May-Grünwald-Giemsa stain. Bone marrow aspirate smear. Brightfield, 40× oil-immersion objective
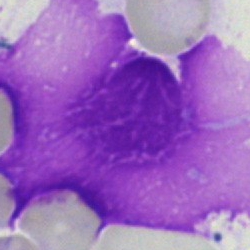Specimen: bone marrow smear.
Morphological class: artifact.